Bone marrow aspirate smear:
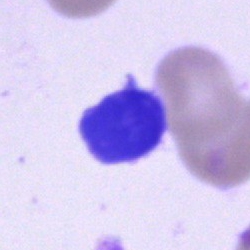 Specimen: bone marrow smear.
Morphological class: artefact.